Bone marrow smear. May-Grünwald-Giemsa/Pappenheim stain: 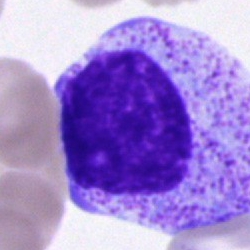
Impression → myelocyte.